Bone marrow aspirate smear · 40× oil immersion · May-Grünwald-Giemsa stain.
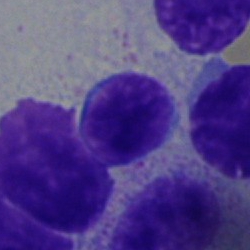 Cell type: lymphocyte.